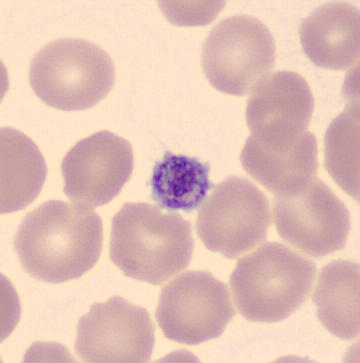Morphology — thrombocyte. Peripheral blood film.